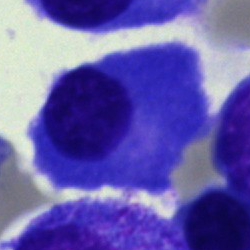 Q: Which cell type is shown here?
A: It is a plasma cell.